250×250 px. Bone marrow aspirate smear — 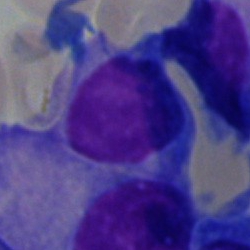

Q: Identify the cell.
A: It is a plasma cell.